Bone marrow smear: 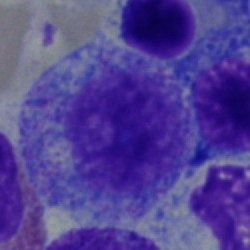 The cell type is myelocyte.